Bone marrow aspirate smear
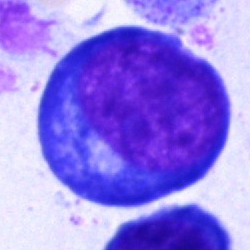 Specimen: bone marrow aspirate smear.
Morphological class: pronormoblast.
Lineage: erythroid.